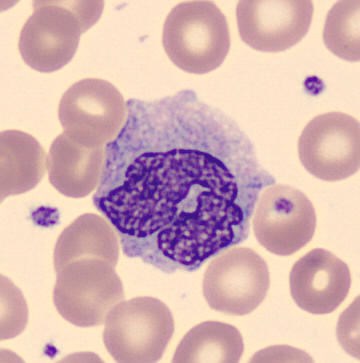Impression — monocyte.
Peripheral blood film.